Brightfield, 100× oil-immersion objective; peripheral blood smear: 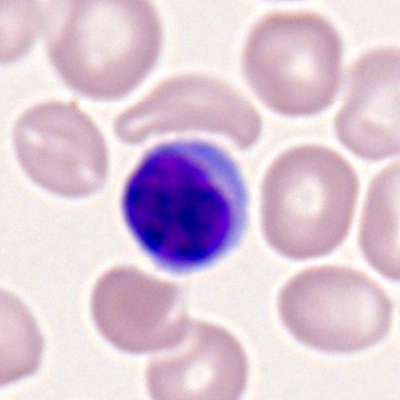
The cell shown is a typical lymphocyte.